Cell of interest centered in the field. Bone marrow smear
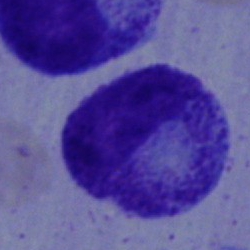Showing a myelocyte.